Romanowsky stain · peripheral blood film
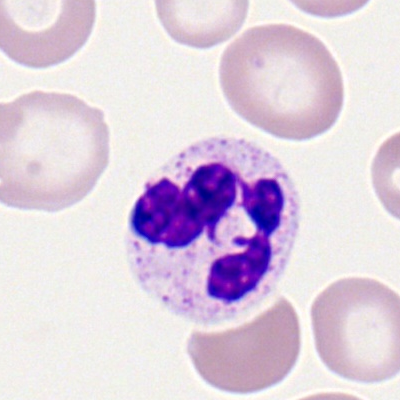 Cell at the center identified as a segmented neutrophil.